Bone marrow smear — 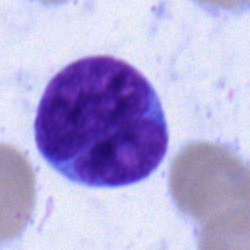
Morphology consistent with a lymphocyte.